Bone marrow aspirate smear.
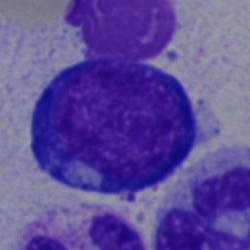

Morphological class — nucleated red cell.